Brightfield microscopy, 40× oil immersion · bone marrow aspirate smear:
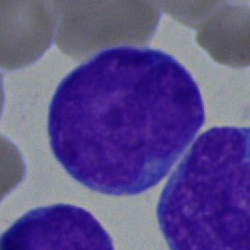Morphology consistent with a blast cell.